Bone marrow smear.
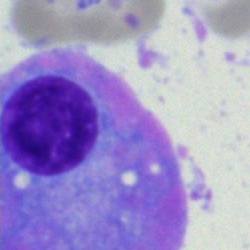 Morphology consistent with a plasmacyte.